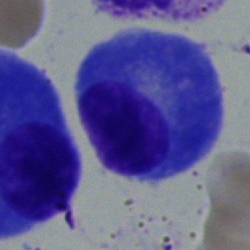Cell: plasmacyte.